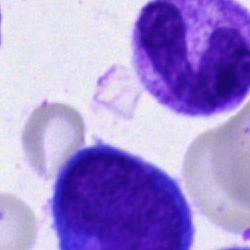
Cell type = band neutrophil.